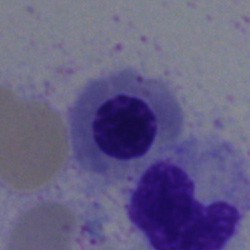
Showing an erythroblast.